May-Grünwald-Giemsa/Pappenheim stain · bone marrow smear.
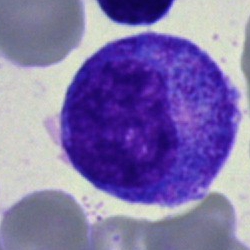 This is a progranulocyte.